Peripheral blood smear.
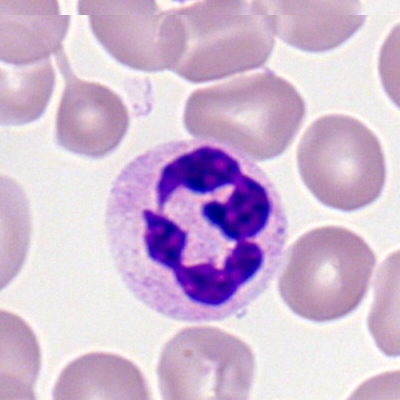Q: What is shown here?
A: This is a polymorphonuclear neutrophil.